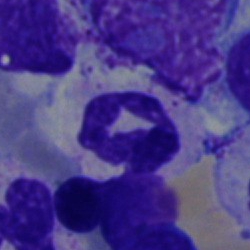 Cell type: polymorphonuclear neutrophil.